Bone marrow smear.
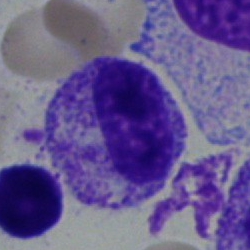Cell at the center identified as a myelocyte.